Bone marrow smear. 250×250 px: 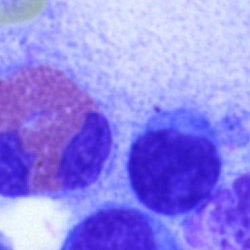
Morphological class: eosinophil.